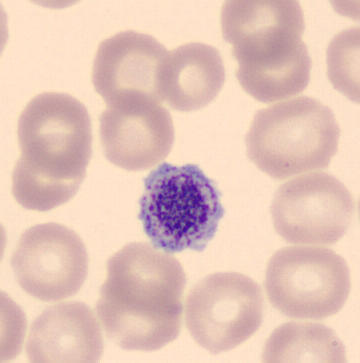Morphological class: platelet.